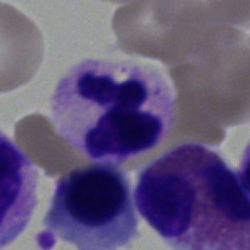
Specimen: bone marrow aspirate smear.
Cell type: neutrophil (segmented).
Lineage: myeloid.